Bone marrow aspirate smear.
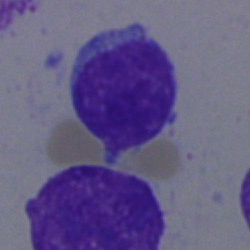Q: What type of cell is this?
A: A lymphocyte.